Bone marrow aspirate smear; 40× oil immersion; May-Grünwald-Giemsa stain:
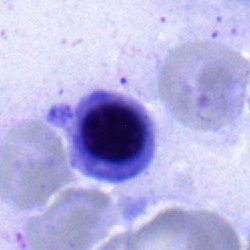
Classification = normoblast.